Bone marrow aspirate smear
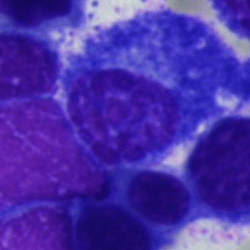
A plasma cell.